250×250; Pappenheim-stained; bone marrow smear
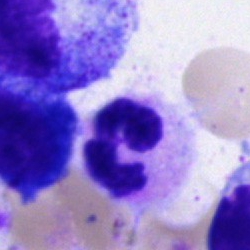Impression → polymorphonuclear neutrophil.